Bone marrow smear. Single-cell crop. 250×250 px — 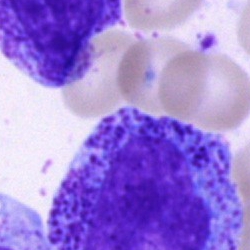

Morphological class — promyelocyte.